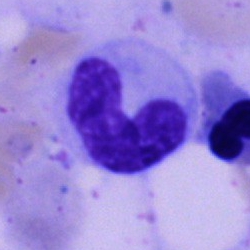The cell shown is a band neutrophil.